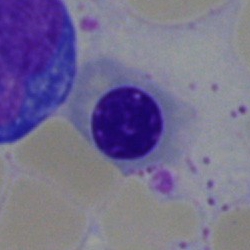

Q: Identify the cell.
A: This is an erythroblast.